Bone marrow aspirate smear
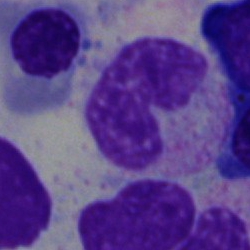The cell is neutrophil (band).